Bone marrow smear
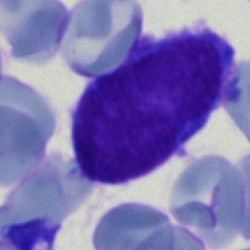A blast cell.